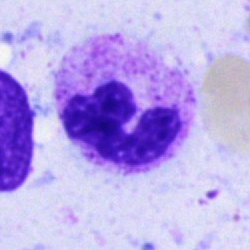

{"cell_type": "segmented neutrophil", "lineage": "myeloid"}